250 by 250 pixels; bone marrow aspirate smear
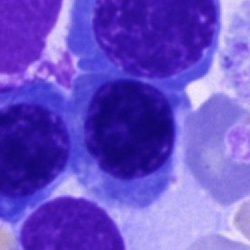
Specimen: bone marrow smear.
Cell type: erythroblast.